Bone marrow smear; single-cell crop; 40× objective, oil immersion:
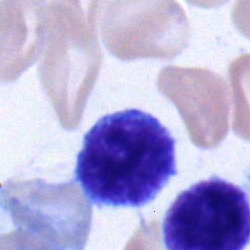

Morphology consistent with a lymphocyte.